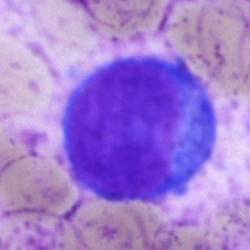 Cell — blast.